Single-cell crop · bone marrow aspirate smear · Pappenheim-stained: 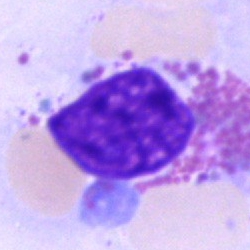

Specimen: bone marrow aspirate smear.
Classification: eosinophil.
Lineage: myeloid.